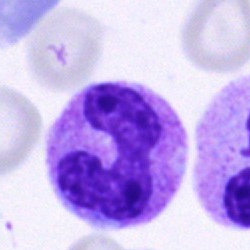
Q: What type of cell is this?
A: This is a stab cell.